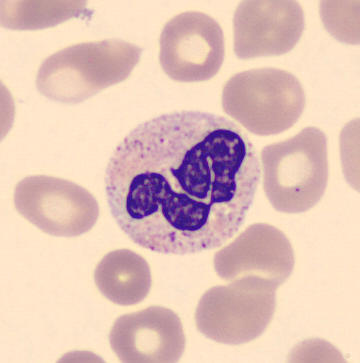

Specimen: peripheral blood smear.
Morphological class: neutrophil (segmented).
Lineage: myeloid.